Bone marrow smear:
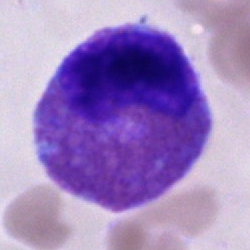
Morphology — eosinophilic granulocyte.